Cropped around one cell; bone marrow aspirate smear
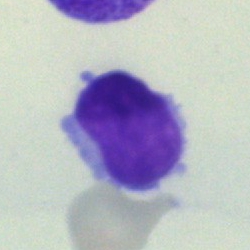 Q: Identify the cell.
A: A lymphocyte.